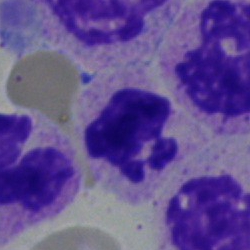 This is a neutrophil (segmented).